Bone marrow aspirate smear; image size 250×250
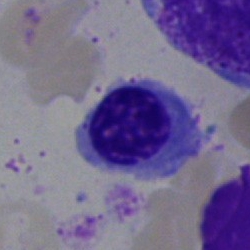
Morphology consistent with a normoblast.